Bone marrow aspirate smear · 250×250 · MGG-stained:
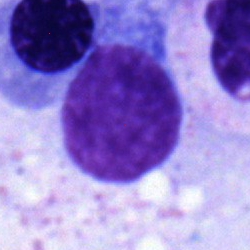

Cell — lymphocyte.